Bone marrow aspirate smear: 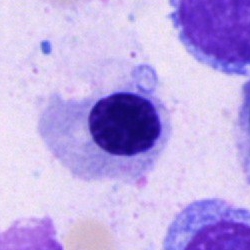 Classification: normoblast.